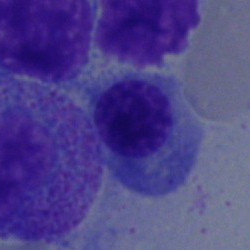

Cell: nucleated red cell.